Bone marrow aspirate smear — 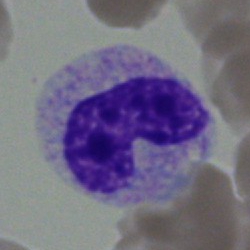

Showing a stab cell.